Bone marrow aspirate smear. Pappenheim-stained. 40× objective, oil immersion: 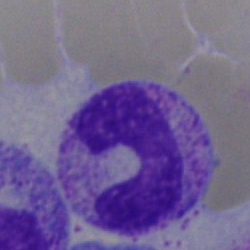{"cell_type": "band neutrophil", "lineage": "myeloid"}